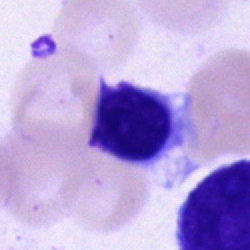
Classification — unidentifiable cell.